Bone marrow smear:
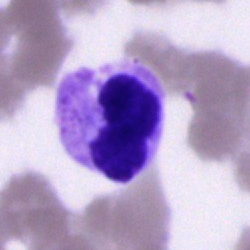
Cell — segmented neutrophil.